40× objective, oil immersion; bone marrow smear; 250×250: 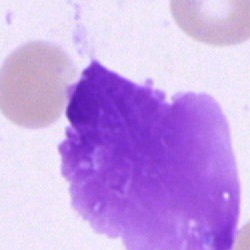
Morphology consistent with an artifact.